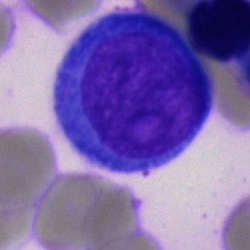

{"cell_type": "blast cell"}